Bone marrow aspirate smear; brightfield microscopy, 40× oil immersion
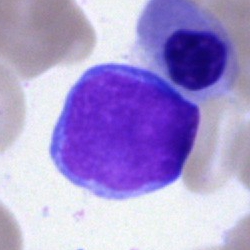Classification — blast.